Bone marrow aspirate smear. Brightfield microscopy, 40× oil immersion. Single-cell crop: 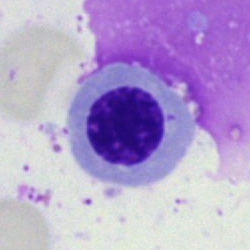
Specimen: bone marrow aspirate smear.
Classification: normoblast.
Lineage: erythroid.